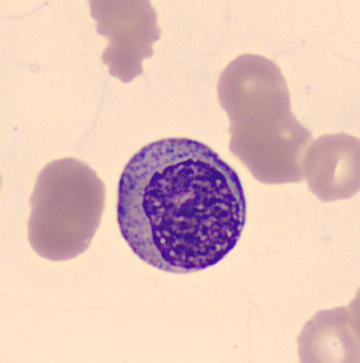 Q: What cell is this?
A: It is a metamyelocyte.